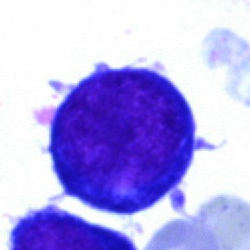
Cell type: nucleated red blood cell.